Bone marrow smear.
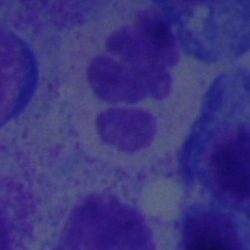

The cell is segmented neutrophil.